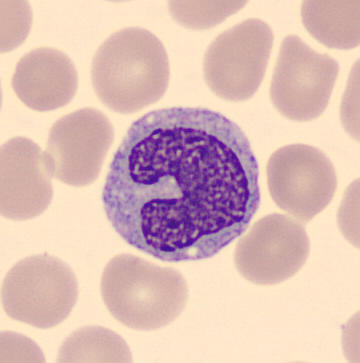Image: Peripheral blood film. Image size 360×363.
Cell type = monocyte.